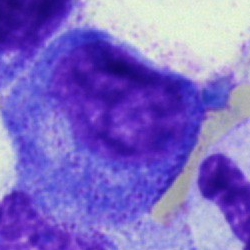 Showing a promyelocyte.